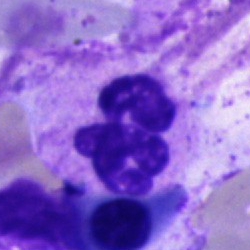Cell = segmented neutrophil.